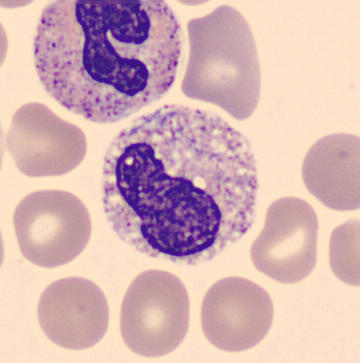
Q: What is shown here?
A: It is a band neutrophil.
Preparation: MGG stain; peripheral blood film.